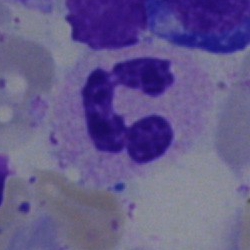{"cell_type": "segmented neutrophil", "lineage": "myeloid"}